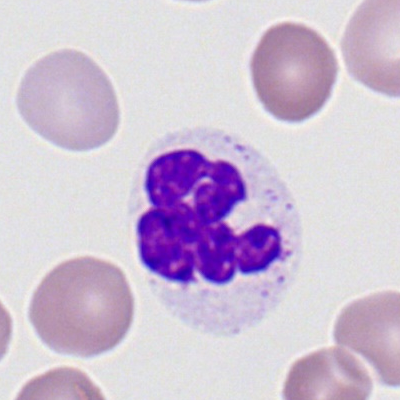

Specimen: peripheral blood film.
Classification: neutrophil (segmented).
Lineage: myeloid.